Bone marrow aspirate smear:
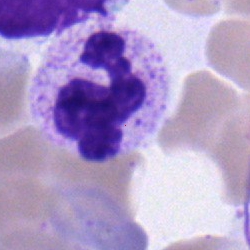
The cell type is segmented neutrophil.